Bone marrow aspirate smear. 40× oil immersion. Single-cell crop:
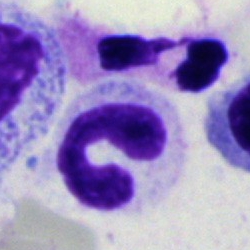
{"cell_type": "neutrophil (segmented)"}